Bone marrow smear · MGG-stained: 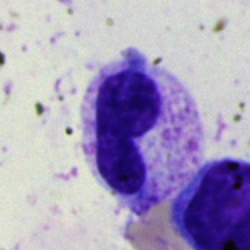 Specimen: bone marrow smear.
Cell: segmented neutrophil.